250×250 px; Pappenheim-stained; bone marrow aspirate smear: 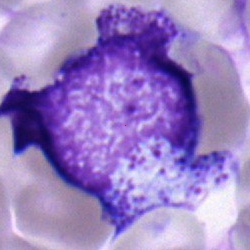
Q: Which cell type is shown here?
A: A progranulocyte.